Bone marrow smear:
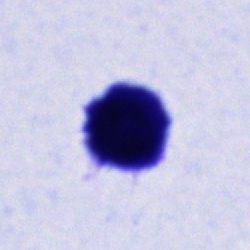
The cell is unidentifiable cell.